Bone marrow aspirate smear · 40× oil immersion · cell of interest centered in the field:
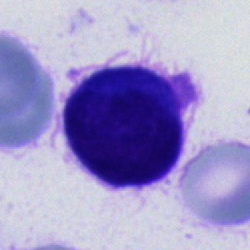

{"cell_type": "unidentifiable cell"}